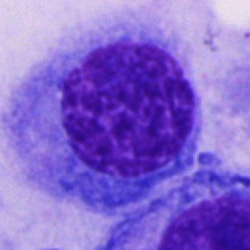 An other cell.